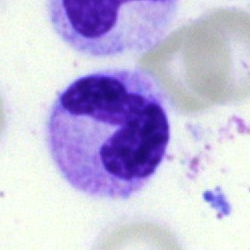
Q: What is the morphological classification of this cell?
A: It is a stab cell.